Brightfield, 40× oil-immersion objective · 250 by 250 pixels · bone marrow aspirate smear.
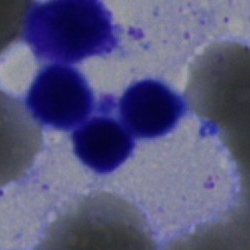 The cell is artifact.